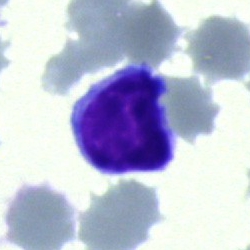Specimen: bone marrow smear.
Cell type: lymphocyte.
Lineage: lymphoid.